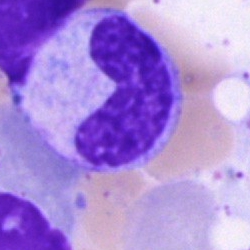

Q: What is shown here?
A: Stab cell.